Bone marrow aspirate smear; field centered on one cell; May-Grünwald-Giemsa stain: 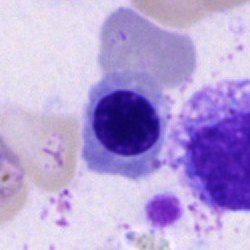
Morphology consistent with an erythroblast.